Bone marrow aspirate smear. 250×250 px.
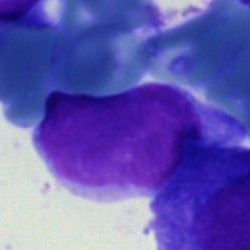
Blast.